Bone marrow aspirate smear. 40× oil immersion — 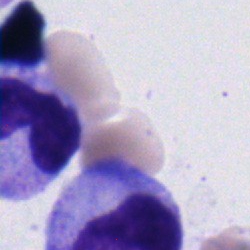
{"cell_type": "neutrophil (segmented)", "lineage": "myeloid"}